Bone marrow aspirate smear — 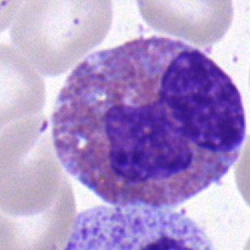 Cell: eosinophil.